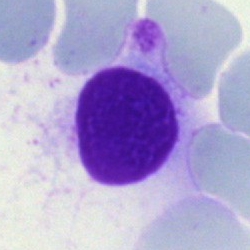
Morphological class: artifact.